Bone marrow smear. Brightfield microscopy, 40× oil immersion. MGG-stained:
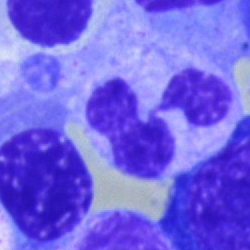

Showing a neutrophil (segmented).